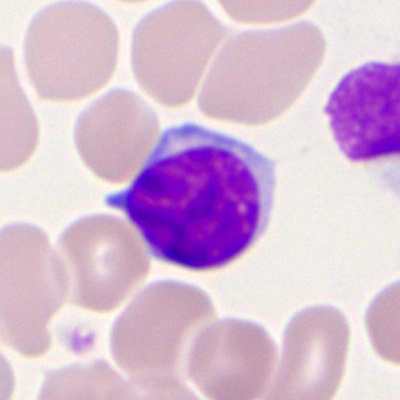

This is a typical lymphocyte.